Brightfield, 40× oil-immersion objective. Bone marrow smear: 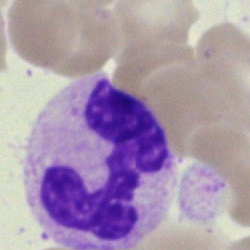Morphology consistent with a polymorphonuclear neutrophil.